Bone marrow smear.
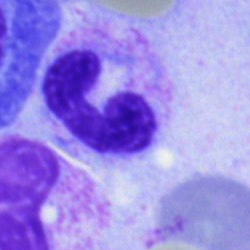The cell shown is a polymorphonuclear neutrophil.